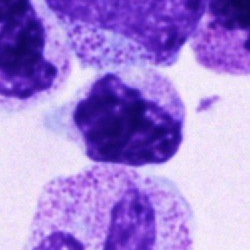 Cell: unidentifiable cell.